Bone marrow aspirate smear
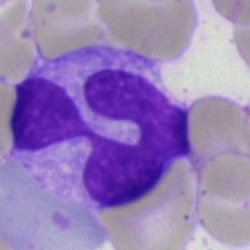
A neutrophil (segmented).